Bone marrow aspirate smear. 250×250 px:
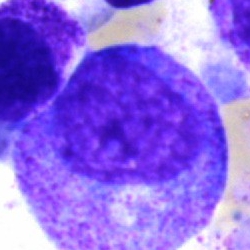Promyelocyte.